Bone marrow smear; cropped around one cell:
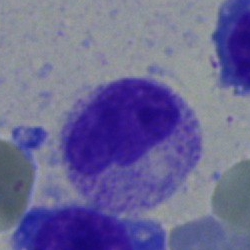Cell type: metamyelocyte.